Bone marrow smear.
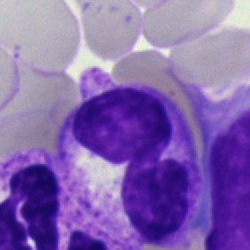
{"cell_type": "segmented neutrophil", "lineage": "myeloid"}